Bone marrow smear: 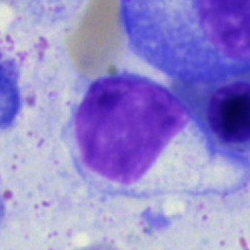 Morphology consistent with a lymphocyte.